Peripheral blood film · cropped around one cell · brightfield, 100× oil-immersion objective.
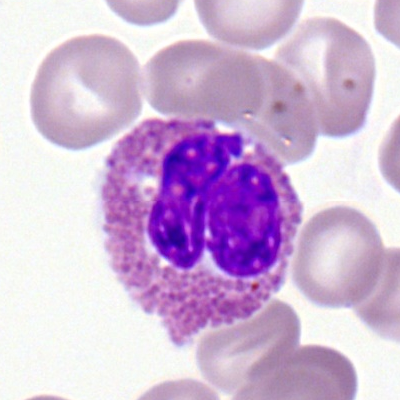
The classification is eosinophilic granulocyte.